Bone marrow smear; 40× oil immersion — 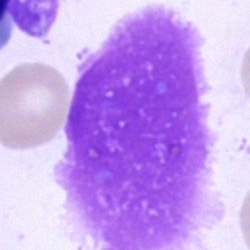
Q: What is shown here?
A: This is an artefact.